Bone marrow aspirate smear
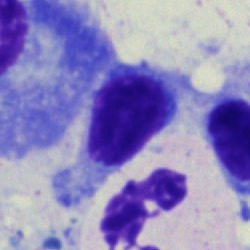 Q: Identify the cell.
A: A lymphocyte.